Bone marrow aspirate smear. 250 by 250 pixels:
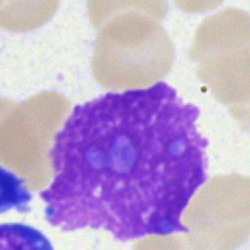
Morphology → artefact.